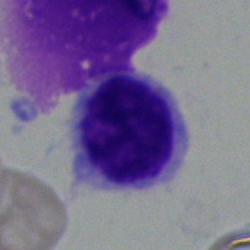Morphological class: hairy cell.